Bone marrow aspirate smear — 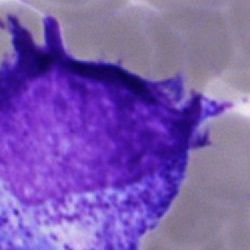Q: Identify the cell.
A: It is a promyelocyte.